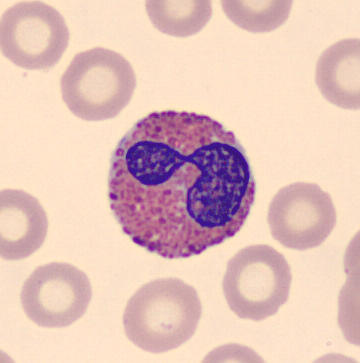 Eosinophil.

Acquisition: Peripheral blood film.